Cropped around one cell · bone marrow aspirate smear: 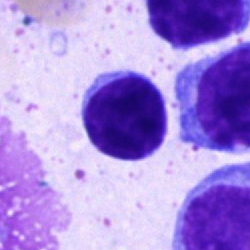 The cell shown is a lymphocyte.